Bone marrow aspirate smear · 40× oil immersion
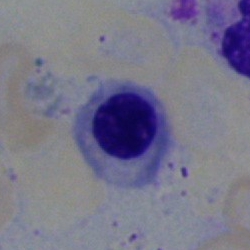
Cell type = nucleated red blood cell.